40× oil immersion · bone marrow smear · MGG-stained: 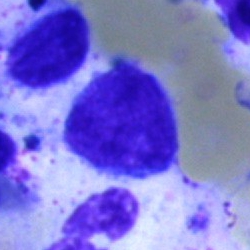Morphological class — lymphocyte.